Bone marrow smear — 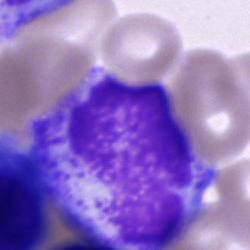 Specimen: bone marrow smear.
Classification: unidentifiable cell.